Bone marrow smear. May-Grünwald-Giemsa/Pappenheim stain: 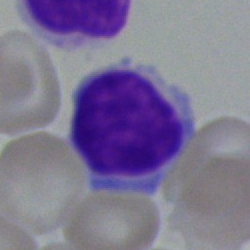 Lymphocyte.